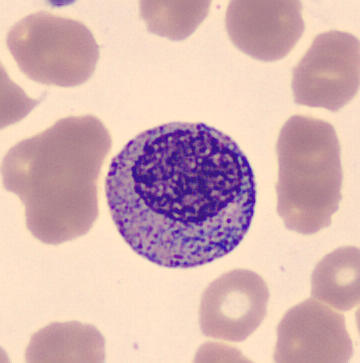

Morphology consistent with a myelocyte.

Acquisition: Peripheral blood smear. Image size 360×363.